Bone marrow aspirate smear; 250×250 px — 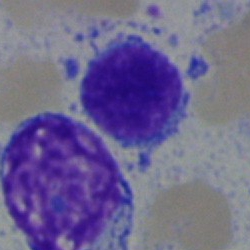Morphology consistent with a lymphocyte.